40× oil immersion · bone marrow aspirate smear — 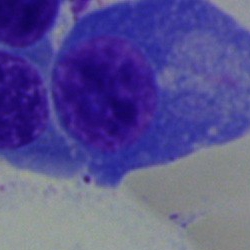 Morphology → plasmacyte.